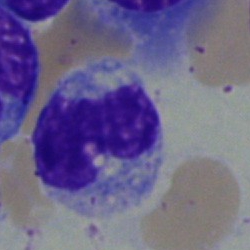Cell type: monocyte.